Bone marrow aspirate smear · single-cell crop.
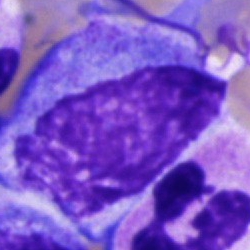

The cell type is unidentifiable cell.